Bone marrow aspirate smear · 250 by 250 pixels.
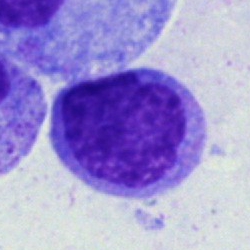
Morphology consistent with a monocyte.